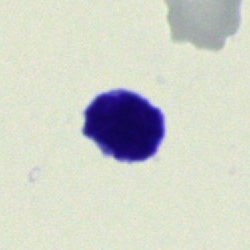
Lymphocyte.